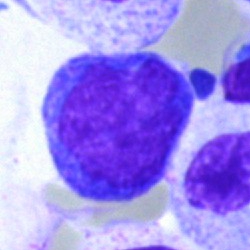
Showing a lymphocyte.